Bone marrow smear.
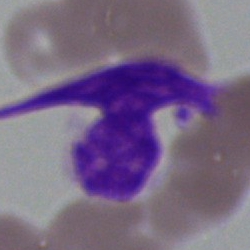

Q: What is shown here?
A: This is an artifact.